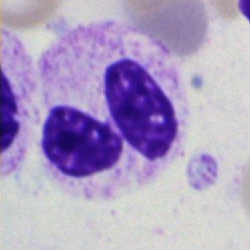Specimen: bone marrow aspirate smear.
Cell type: neutrophil (segmented).
Lineage: myeloid.